Bone marrow smear; 250×250 px; brightfield, 40× oil-immersion objective.
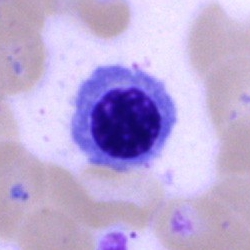 Cell — erythroblast.